Bone marrow aspirate smear: 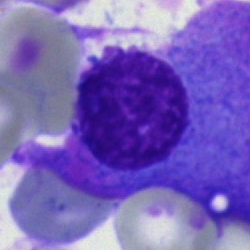 Plasma cell.